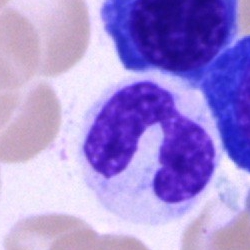 Q: What is shown here?
A: It is a polymorphonuclear neutrophil.